Bone marrow aspirate smear — 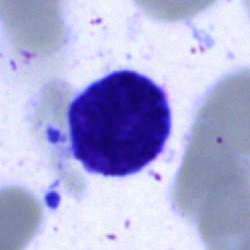 Specimen: bone marrow aspirate smear.
Classification: lymphocyte.
Lineage: lymphoid.